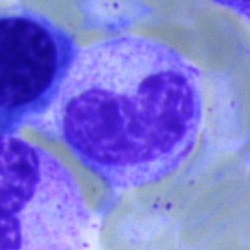

Q: What is shown here?
A: It is a metamyelocyte.